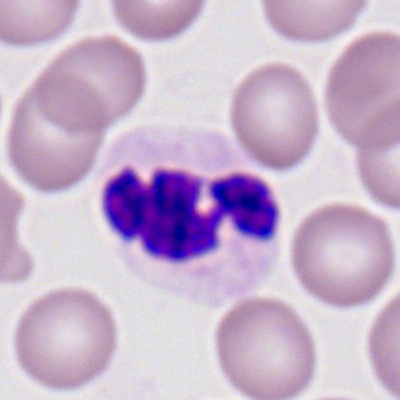
Polymorphonuclear neutrophil.